Bone marrow aspirate smear
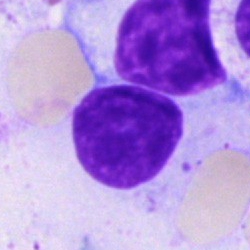

Cell: artifact.